Bone marrow smear.
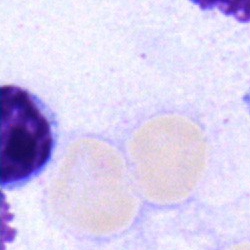

Specimen: bone marrow aspirate smear.
Morphological class: lymphocyte.